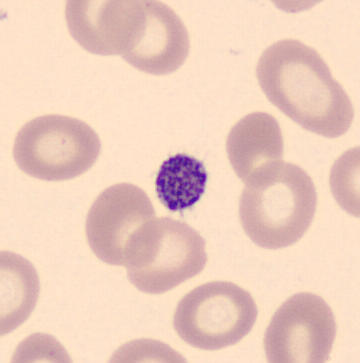
Acquisition: Peripheral blood smear.

Showing a thrombocyte.